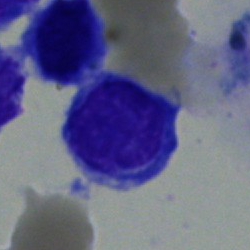
Q: Identify the cell.
A: It is a blast cell.